Bone marrow smear — 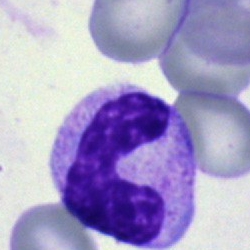Showing a stab cell.